MGG-stained. Bone marrow aspirate smear:
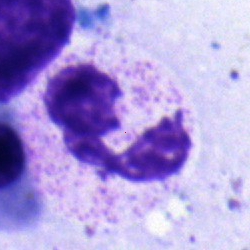
The cell is segmented neutrophil.